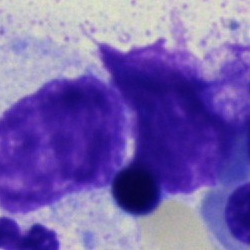Q: What is the morphological classification of this cell?
A: Nucleated red blood cell.